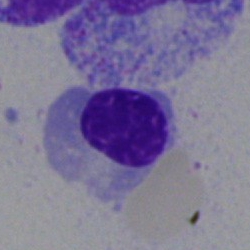
Specimen: bone marrow smear.
Cell type: nucleated red blood cell.
Lineage: erythroid.